Cropped around one cell · bone marrow aspirate smear · brightfield, 40× oil-immersion objective: 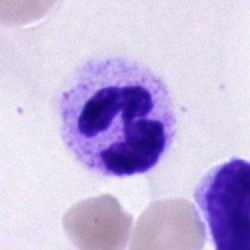 Cell — neutrophil (segmented).